Field centered on one cell; bone marrow aspirate smear.
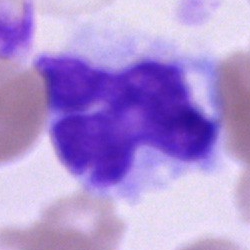

Morphology — monocyte.